Cell of interest centered in the field; bone marrow smear.
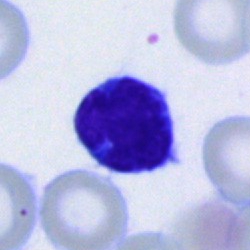

Lymphocyte.